Bone marrow smear:
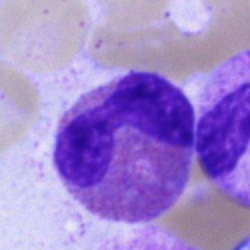 Showing an eosinophil.